Bone marrow aspirate smear: 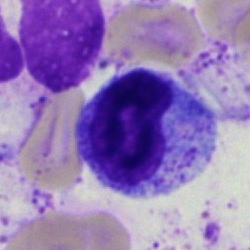Impression — myelocyte.